Peripheral blood smear. Romanowsky-stained: 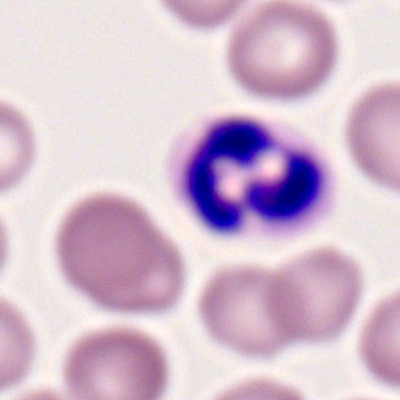 Specimen: peripheral blood film.
Cell: polymorphonuclear neutrophil.
Lineage: myeloid.